Bone marrow smear:
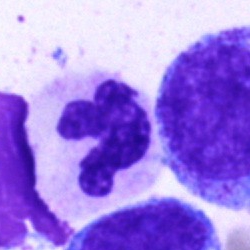

A segmented neutrophil.